Single-cell crop · bone marrow aspirate smear: 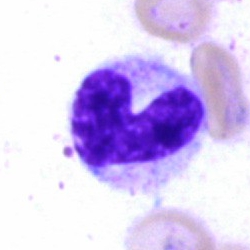{"cell_type": "neutrophil (band)"}